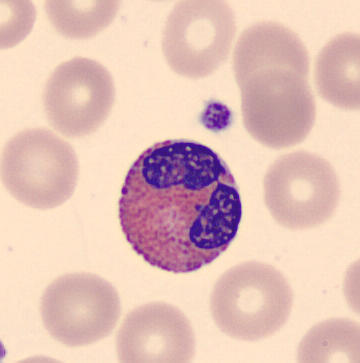 Q: What is the morphological classification of this cell?
A: An eosinophil.

Peripheral blood film.